Bone marrow smear; 250×250 px; MGG-stained.
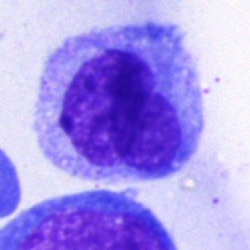
Q: What cell is this?
A: It is a monocyte.